Bone marrow smear. MGG-stained — 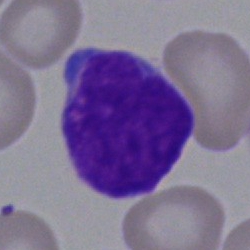
Blast.